40× objective, oil immersion. Pappenheim-stained. Bone marrow aspirate smear — 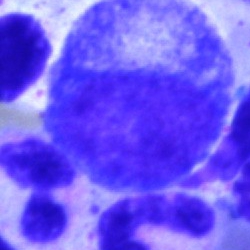

Impression → promyelocyte.